Bone marrow smear. Image size 250×250 — 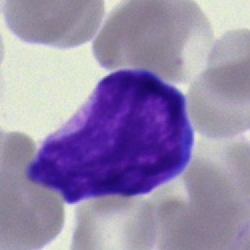

Blast.